Bone marrow aspirate smear. Cropped around one cell.
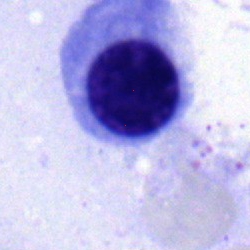

{"cell_type": "normoblast", "lineage": "erythroid"}